Bone marrow smear: 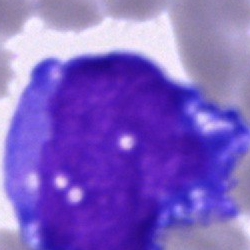 Classification: blast cell.